Bone marrow aspirate smear: 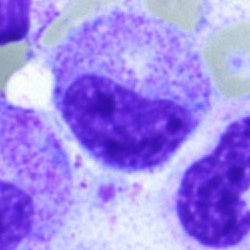The cell is metamyelocyte.